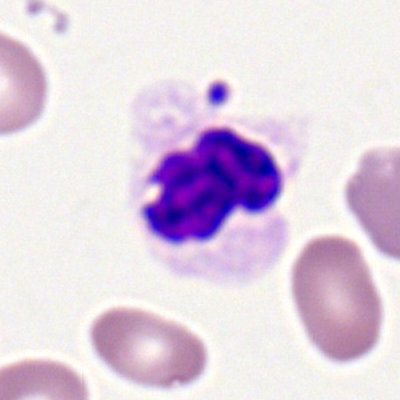Cell = polymorphonuclear neutrophil.